Bone marrow smear:
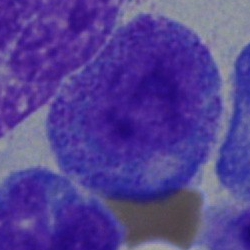 Specimen: bone marrow smear.
Cell: progranulocyte.